Bone marrow smear:
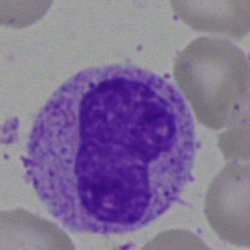Metamyelocyte.